250 by 250 pixels. Bone marrow aspirate smear:
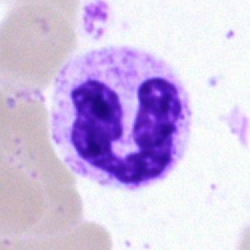

Q: What type of cell is this?
A: Segmented neutrophil.